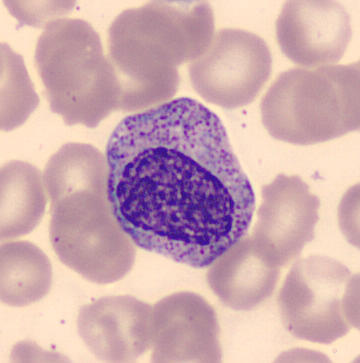

Morphology — myelocyte.